Bone marrow smear.
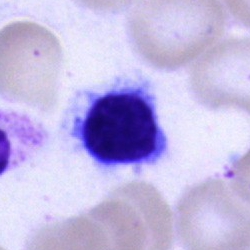

Q: What is shown here?
A: This is a lymphocyte.